Bone marrow aspirate smear
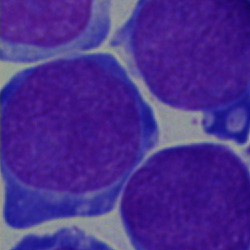The cell shown is a blast.